Bone marrow smear · 250×250
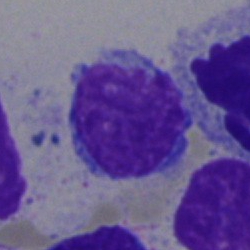This is a lymphocyte.